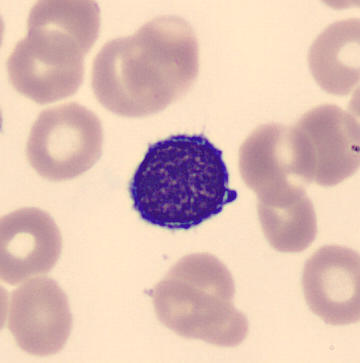Preparation: Peripheral blood film · CellaVision DM96 digital cell image · cropped around one cell.

This is a lymphocyte.